Bone marrow aspirate smear. Brightfield, 40× oil-immersion objective — 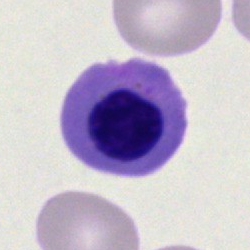Cell: normoblast.